250 by 250 pixels · bone marrow aspirate smear · 40× objective, oil immersion: 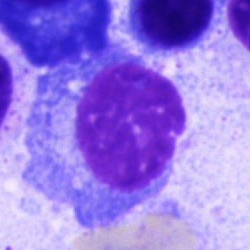 {"cell_type": "plasmacyte"}